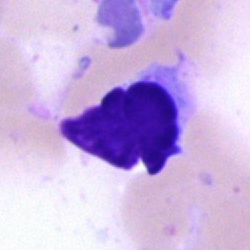

Q: What is shown here?
A: It is an artifact.